Bone marrow aspirate smear. Image size 250×250. Cropped around one cell.
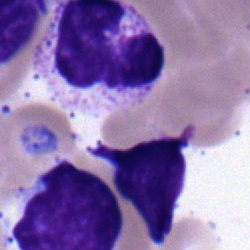

Specimen: bone marrow aspirate smear.
Cell: segmented neutrophil.
Lineage: myeloid.